Bone marrow aspirate smear: 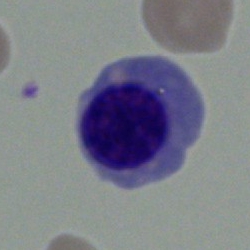

Impression → nucleated red blood cell.